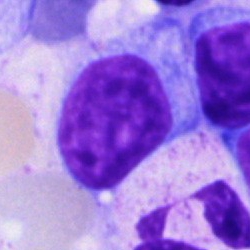Lymphocyte.